Bone marrow smear: 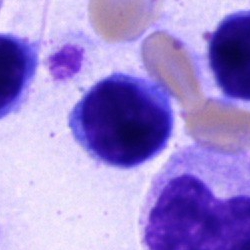

The cell type is lymphocyte.